400×400 px; peripheral blood film — 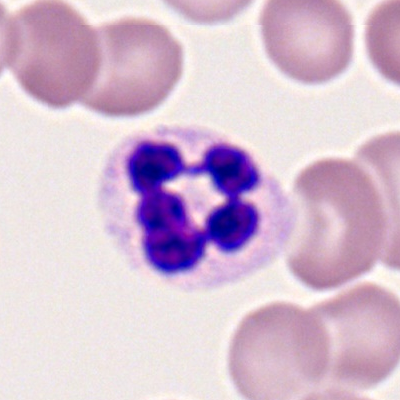

{"cell_type": "segmented neutrophil", "lineage": "myeloid"}